Bone marrow smear: 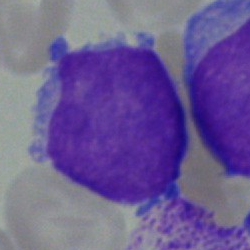

Specimen: bone marrow aspirate smear.
Cell: blast.